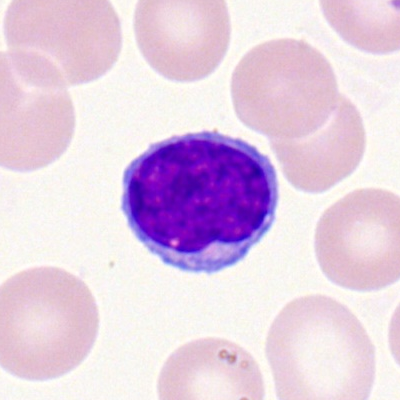 Peripheral blood smear showing a typical lymphocyte.